Bone marrow smear
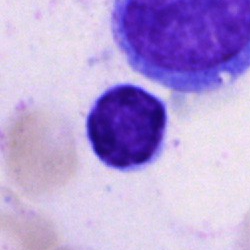

Showing a lymphocyte.